Bone marrow smear:
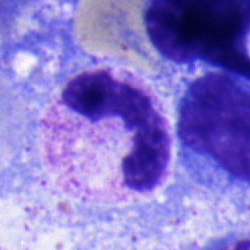
Cell type — monocyte.